Bone marrow aspirate smear — 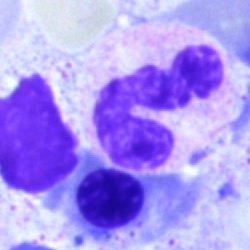An artifact.